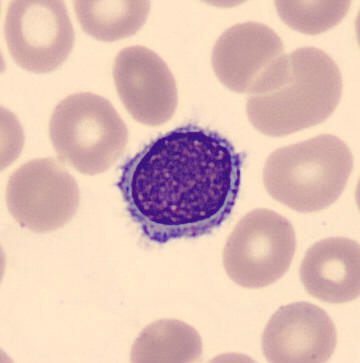

Acquisition: Peripheral blood film.

The cell shown is a lymphocyte.